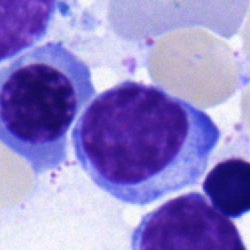 Q: What type of cell is this?
A: This is a lymphocyte.